Bone marrow aspirate smear; single-cell crop:
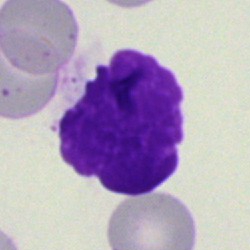

Cell: artifact.